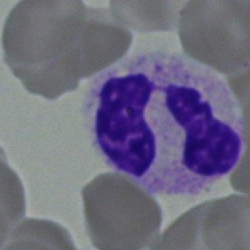 Specimen: bone marrow smear.
Classification: polymorphonuclear neutrophil.
Lineage: myeloid.